Peripheral blood smear — 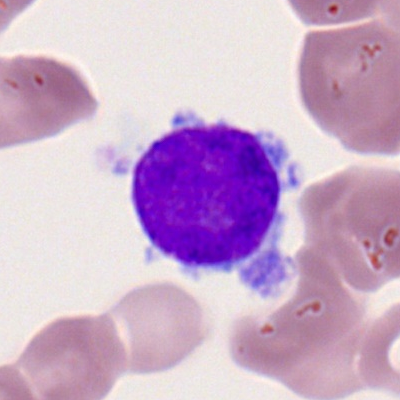 The cell type is typical lymphocyte.